Bone marrow aspirate smear: 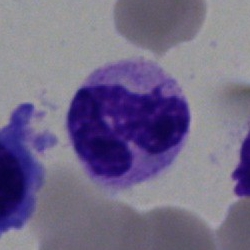

Morphological class = neutrophil (segmented).